Bone marrow smear
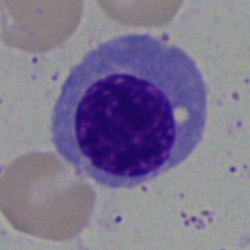
Q: Identify the cell.
A: It is an erythroblast.